Peripheral blood film — 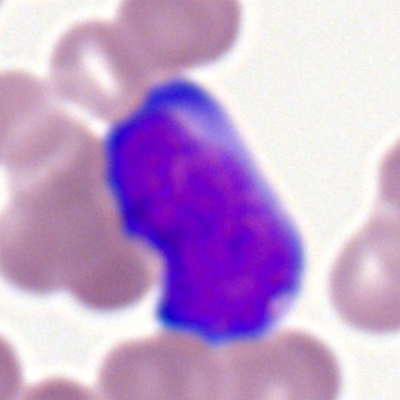 This is a myeloid blast.